Brightfield, 40× oil-immersion objective · bone marrow smear · single-cell crop: 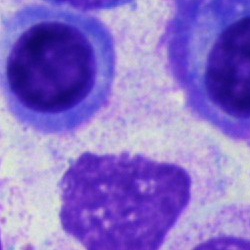Plasmacyte.